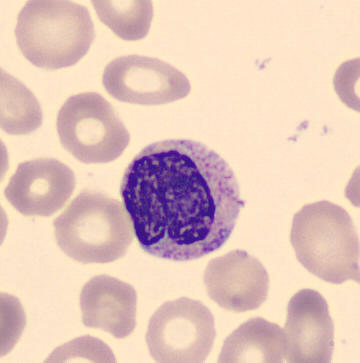
Acquisition: Peripheral blood smear. Cell: band neutrophil.